Bone marrow aspirate smear; May-Grünwald-Giemsa/Pappenheim stain
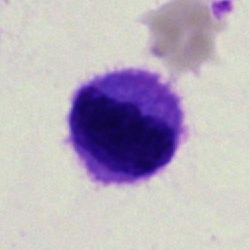
This is an artefact.